Bone marrow aspirate smear · 250 by 250 pixels · Pappenheim-stained
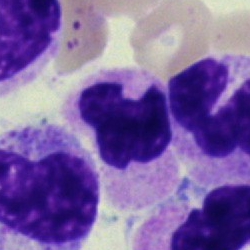{"cell_type": "segmented neutrophil", "lineage": "myeloid"}